May-Grünwald-Giemsa/Pappenheim stain. Bone marrow aspirate smear. 40× oil immersion.
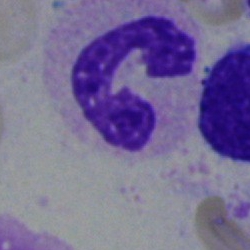
Cell at the center identified as a band-form neutrophil.